40× oil immersion. Bone marrow aspirate smear: 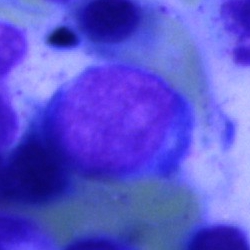
A lymphocyte.